Peripheral blood smear. 100× objective, oil immersion: 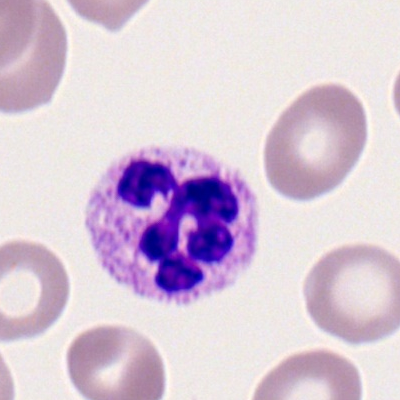 Morphology → polymorphonuclear neutrophil.